Bone marrow aspirate smear
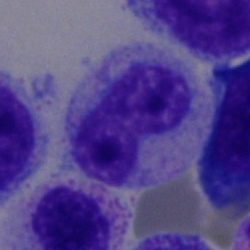Impression → band-form neutrophil.